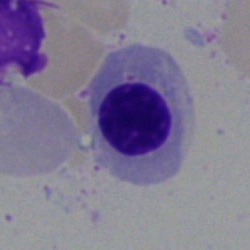
This is an erythroblast.